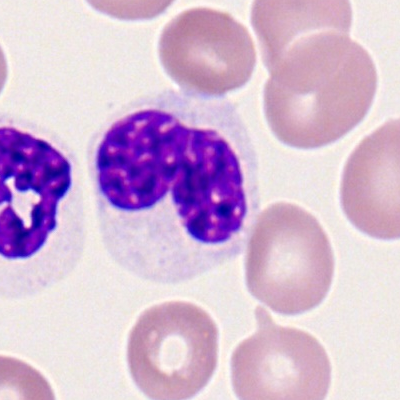
Morphology — neutrophil (segmented).